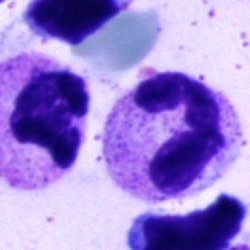Q: What type of cell is this?
A: This is a neutrophil (segmented).